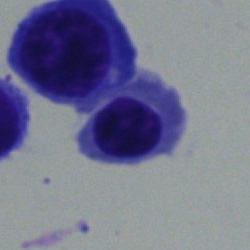 Morphology consistent with a nucleated red blood cell.